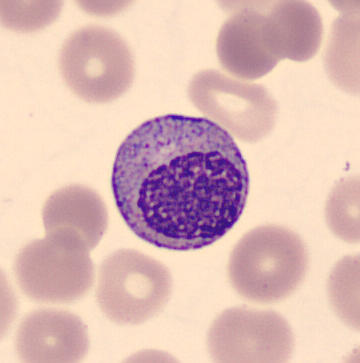 Peripheral blood film. Q: What type of cell is this?
A: A myelocyte.